Bone marrow aspirate smear
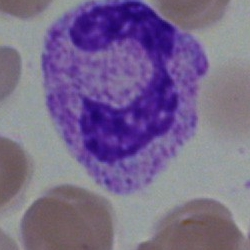
Morphology → polymorphonuclear neutrophil.